Peripheral blood film.
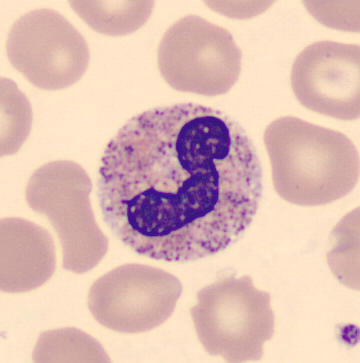 Q: Which cell type is shown here?
A: This is a band neutrophil.